Peripheral blood smear:
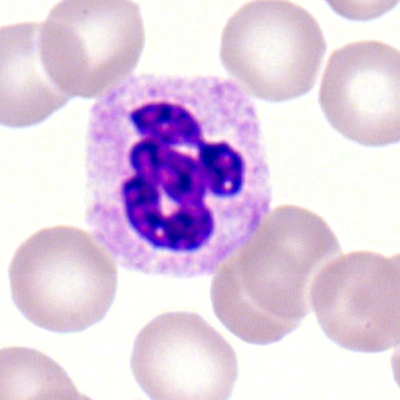Q: What is the morphological classification of this cell?
A: Neutrophil (segmented).